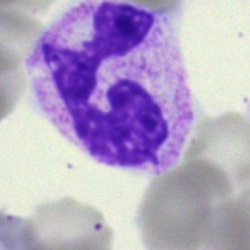 Bone marrow smear showing a neutrophil (segmented).